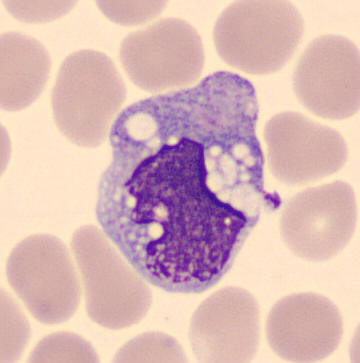 A monocyte on a peripheral blood smear.